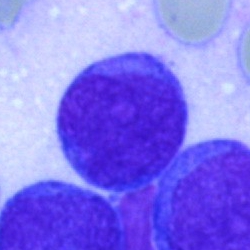 This is a blast.